Bone marrow smear; brightfield, 40× oil-immersion objective; May-Grünwald-Giemsa/Pappenheim stain
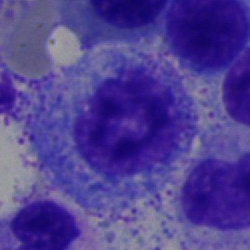Showing a progranulocyte.